400 by 400 pixels; peripheral blood film.
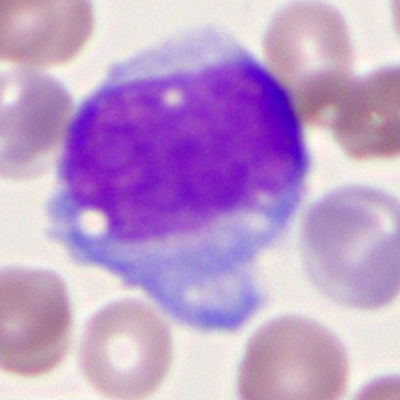 Cell at the center identified as a monocyte.